Cropped around one cell. Peripheral blood film
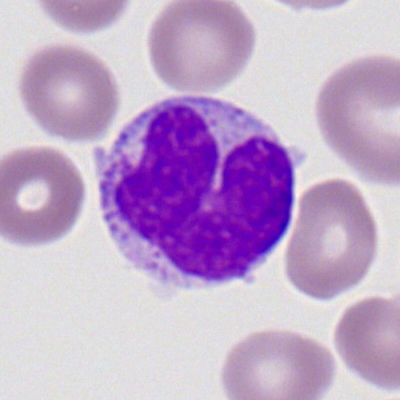

Q: What cell is this?
A: Monocyte.